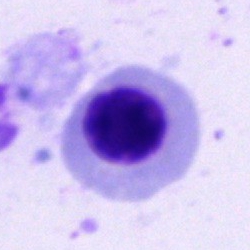Q: Which cell type is shown here?
A: An erythroblast.